Bone marrow aspirate smear; 250×250 px: 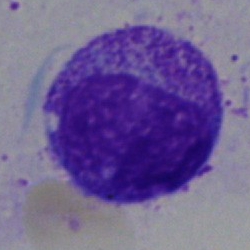Morphology consistent with a myelocyte.